Peripheral blood smear · 100× oil immersion, 14.14 px/µm — 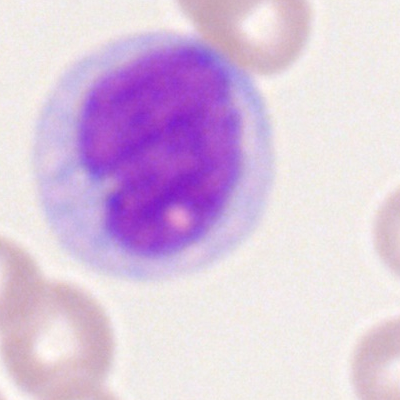

Morphology → monocyte.